Bone marrow smear — 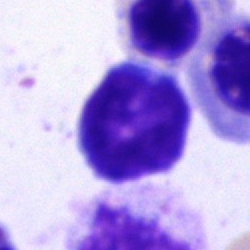
The cell type is lymphocyte.